Bone marrow aspirate smear; 250×250 px; 40× objective, oil immersion — 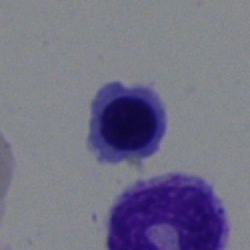
Cell type = nucleated red cell.